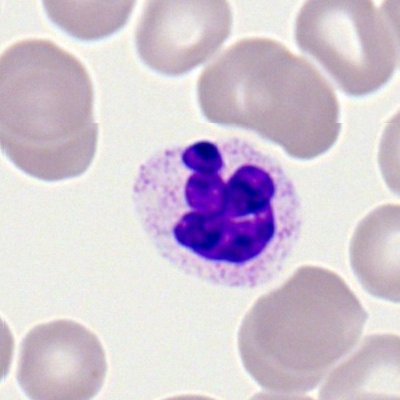
Specimen: peripheral blood film.
Classification: neutrophil (segmented).
Lineage: myeloid.